Bone marrow aspirate smear:
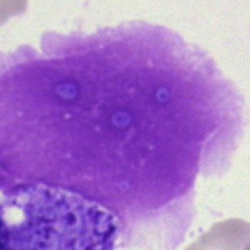

An artefact.